Peripheral blood smear — 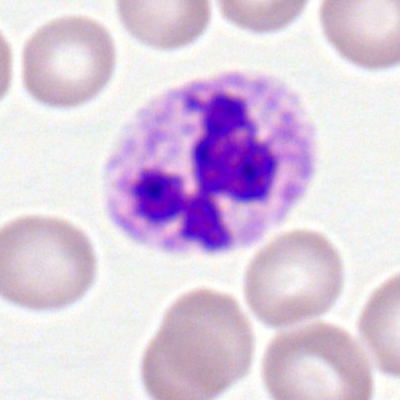
The cell type is segmented neutrophil.